250×250 · bone marrow aspirate smear:
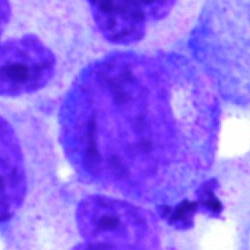
{"cell_type": "progranulocyte", "lineage": "myeloid"}